Peripheral blood film.
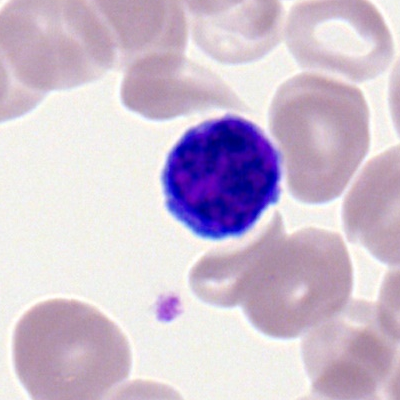The cell type is lymphocyte.